Bone marrow aspirate smear.
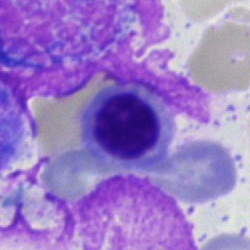Morphology — nucleated red blood cell.